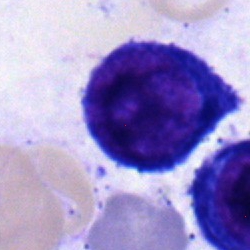 Impression — proerythroblast.